Bone marrow smear
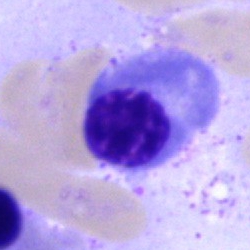 Classification — erythroblast.